Bone marrow smear: 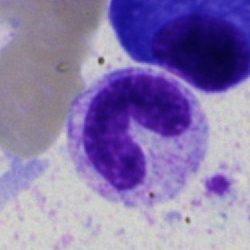
Specimen: bone marrow aspirate smear.
Morphological class: band-form neutrophil.
Lineage: myeloid.